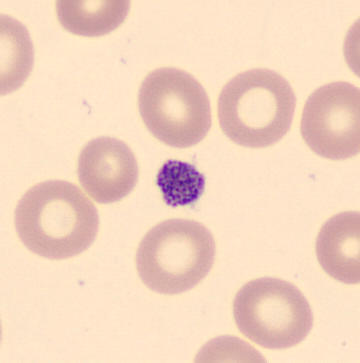Morphology consistent with a platelet (thrombocyte).